Brightfield, 40× oil-immersion objective. Bone marrow aspirate smear. 250 by 250 pixels:
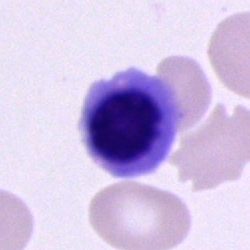 Q: What is the morphological classification of this cell?
A: An erythroblast.